Peripheral blood smear · 400×400 px — 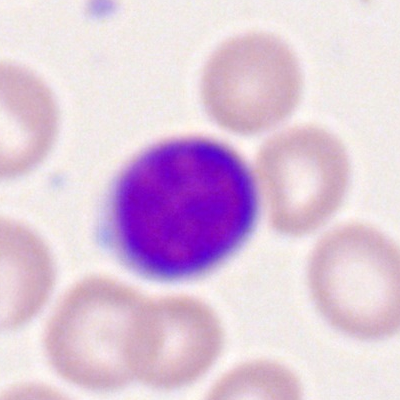
Morphology consistent with a lymphocyte.